Bone marrow aspirate smear:
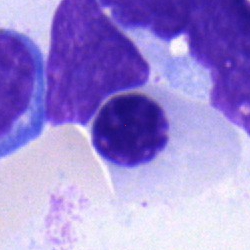 Showing a nucleated red blood cell.